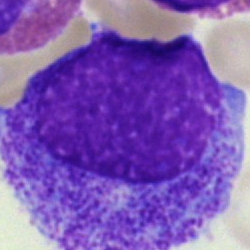

Single-cell crop from a bone marrow smear: progranulocyte.